Single-cell crop. Bone marrow aspirate smear:
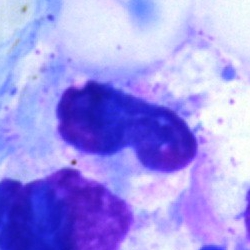 Specimen: bone marrow aspirate smear.
Cell: artifact.